Bone marrow smear: 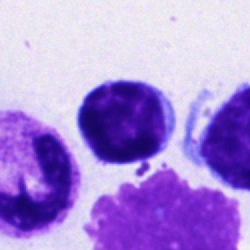Q: Identify the cell.
A: This is a lymphocyte.